Bone marrow aspirate smear — 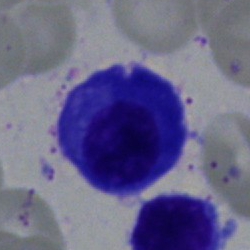

Specimen: bone marrow aspirate smear.
Cell type: plasmacyte.
Lineage: lymphoid.